Image size 250×250; bone marrow smear:
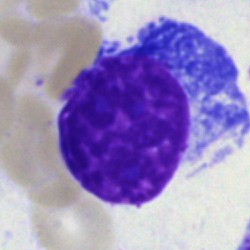 Morphological class = artifact.